MGG-stained; field centered on one cell; bone marrow aspirate smear: 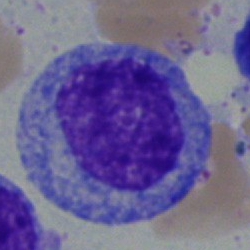 Classification: progranulocyte.